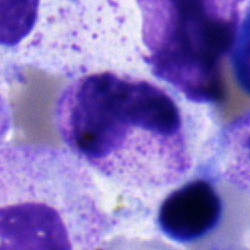

The cell is segmented neutrophil.